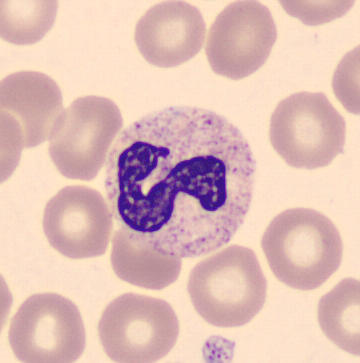Acquisition: Peripheral blood smear. The cell shown is a neutrophil (band).